Single-cell crop. Peripheral blood smear:
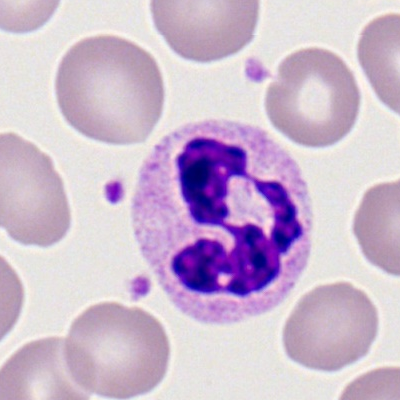

Cell at the center identified as a neutrophil (segmented).